Brightfield microscopy, 40× oil immersion. Bone marrow smear:
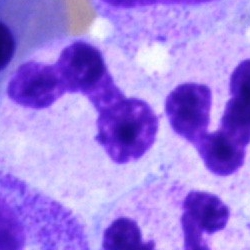Cell at the center identified as a segmented neutrophil.